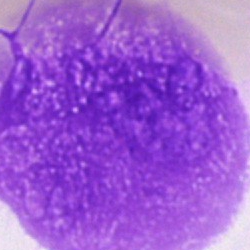
{"cell_type": "artifact"}